MGG-stained; 250×250; bone marrow aspirate smear: 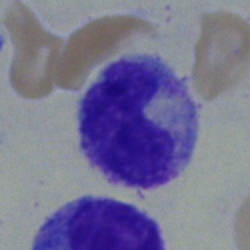Q: Which cell type is shown here?
A: Metamyelocyte.